Bone marrow smear:
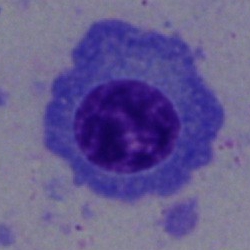 The classification is plasma cell.